Bone marrow aspirate smear — 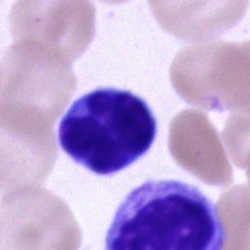
Q: What cell is this?
A: This is a lymphocyte.